Bone marrow smear
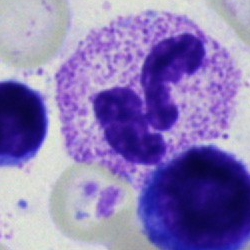

Q: What is shown here?
A: Segmented neutrophil.